Bone marrow aspirate smear.
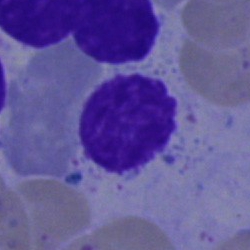

The cell shown is a lymphocyte.